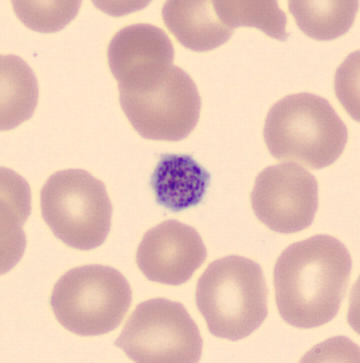 Cell type: platelet. Automated cell imaging (CellaVision DM96); May-Grünwald-Giemsa-stained; peripheral blood film.